Bone marrow smear — 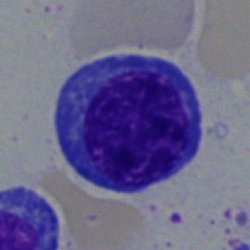
Cell type — erythroblast.